Bone marrow aspirate smear: 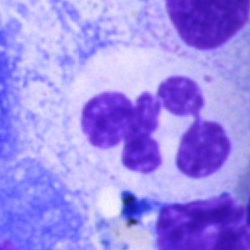

Morphology — neutrophil (segmented).